Brightfield, 40× oil-immersion objective. Single-cell crop. Bone marrow smear: 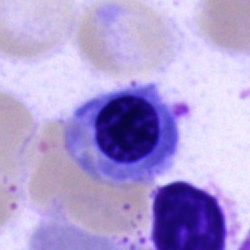The classification is nucleated red cell.